Bone marrow aspirate smear; 40× objective, oil immersion
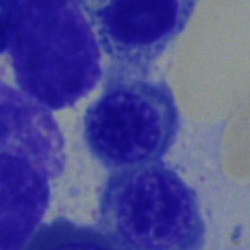

The morphological class is nucleated red cell.